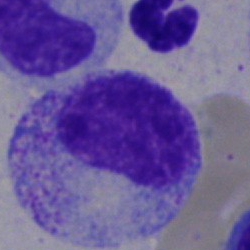
A metamyelocyte on a bone marrow smear.